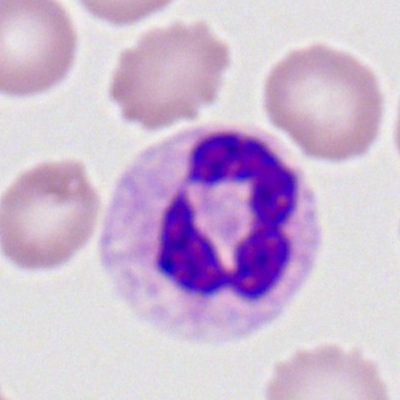
Q: What is shown here?
A: This is a segmented neutrophil.